Bone marrow smear.
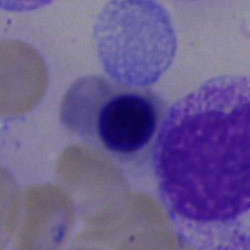

Morphology → nucleated red cell.